Bone marrow aspirate smear. Single-cell crop — 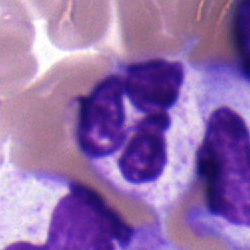 Specimen: bone marrow smear.
Cell: polymorphonuclear neutrophil.